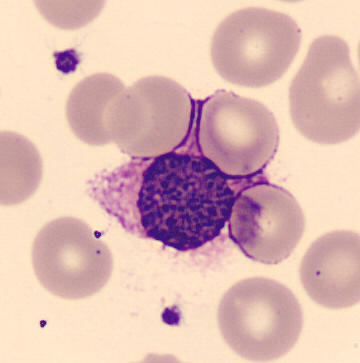

Morphology — basophil.